Bone marrow smear: 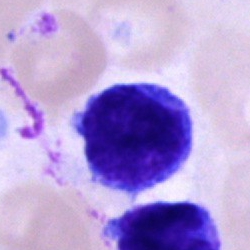
Morphology → blast.